Brightfield microscopy, 40× oil immersion; bone marrow aspirate smear:
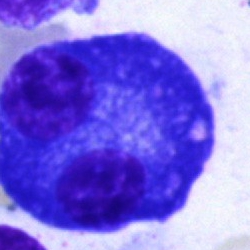

A plasmacyte.